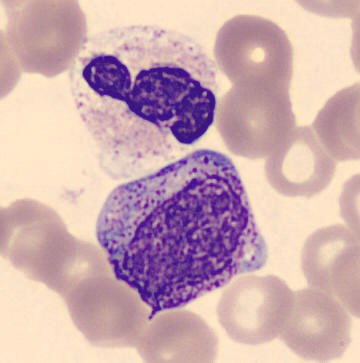 Acquisition: Peripheral blood smear · 360×363. Morphology consistent with a myelocyte.